Bone marrow aspirate smear: 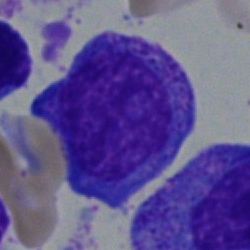Q: What type of cell is this?
A: It is a promyelocyte.